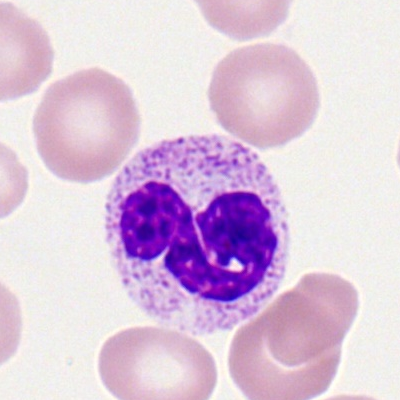

Classification: segmented neutrophil.